Bone marrow smear
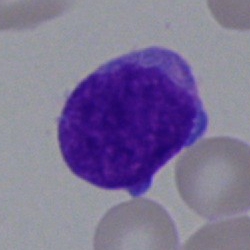 Blast cell.